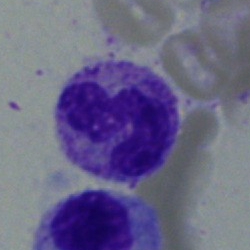The classification is band-form neutrophil.